Bone marrow aspirate smear
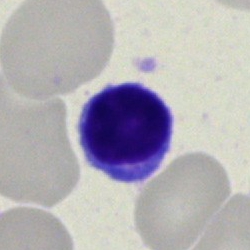
The cell shown is a lymphocyte.